Brightfield microscopy, 40× oil immersion · bone marrow aspirate smear · single-cell crop
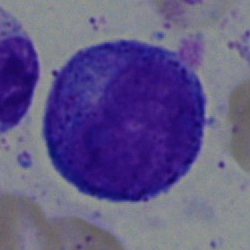 Cell: progranulocyte.